250×250. Bone marrow smear. Cell of interest centered in the field
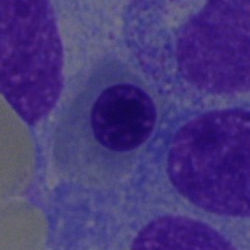Cell = nucleated red blood cell.